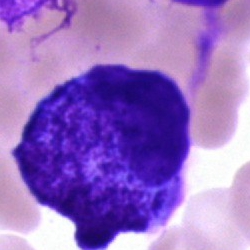 Bone marrow aspirate smear, cell at the center — promyelocyte.